Bone marrow smear
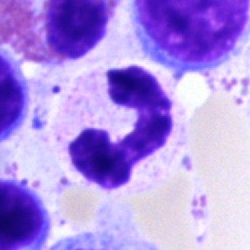

{"cell_type": "neutrophil (segmented)", "lineage": "myeloid"}